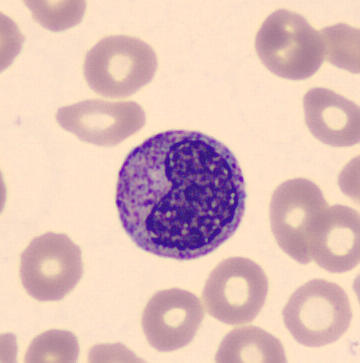
360×363 px; peripheral blood film; CellaVision DM96.

A metamyelocyte.